Image size 250×250 · brightfield microscopy, 40× oil immersion · bone marrow aspirate smear: 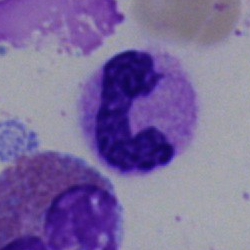The cell shown is a segmented neutrophil.